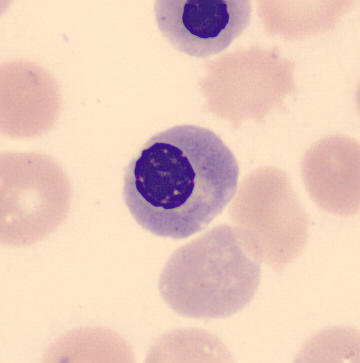Preparation: Peripheral blood smear.

Classification: nucleated red cell.